Field centered on one cell · bone marrow aspirate smear: 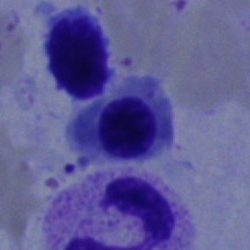

Specimen: bone marrow aspirate smear.
Cell: nucleated red cell.